40× objective, oil immersion; bone marrow aspirate smear; May-Grünwald-Giemsa/Pappenheim stain:
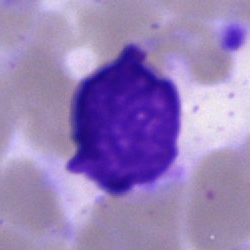

Morphology consistent with an artefact.